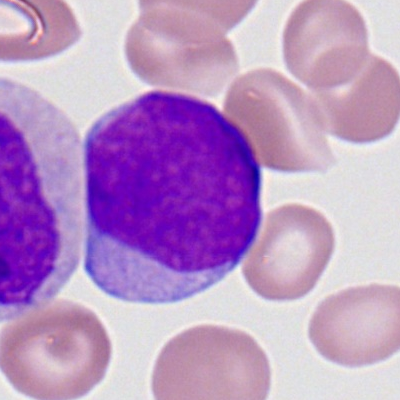 Myeloid blast.